40× objective, oil immersion · bone marrow aspirate smear · single-cell crop
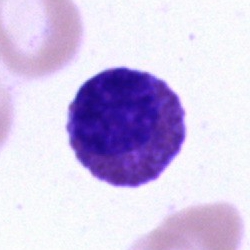Impression — eosinophil.